Bone marrow aspirate smear.
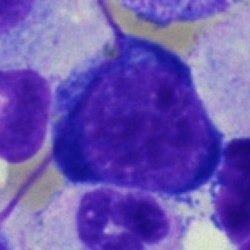
The cell shown is a pronormoblast.